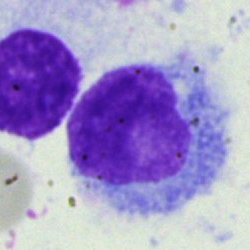

The morphological class is hairy cell.